Bone marrow aspirate smear.
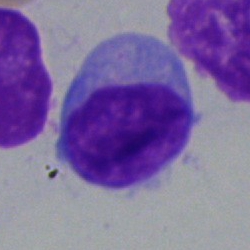
Showing a blast.